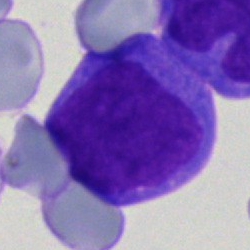

Q: Identify the cell.
A: A blast cell.